Bone marrow aspirate smear. Cell of interest centered in the field. 250×250 px:
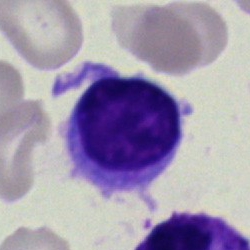Impression — lymphocyte.